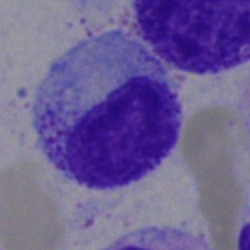 Morphology → metamyelocyte.